Bone marrow smear · 40× objective, oil immersion · May-Grünwald-Giemsa stain.
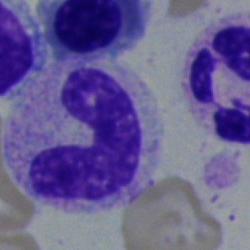
Morphological class: neutrophil (band).